Bone marrow smear: 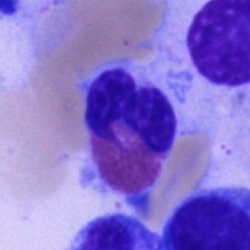
Cell at the center identified as a basophil.